Peripheral blood film · cropped around one cell.
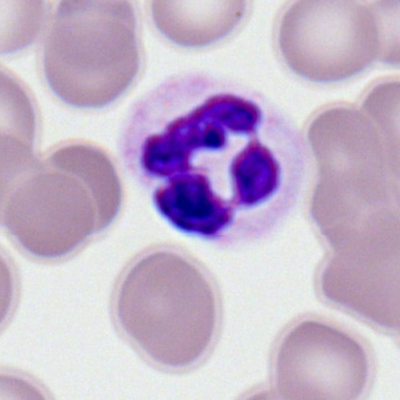 Q: Identify the cell.
A: A segmented neutrophil.